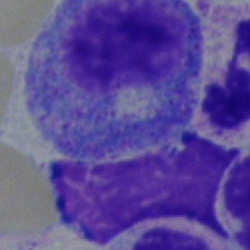 Morphology consistent with a promyelocyte.